Bone marrow aspirate smear; May-Grünwald-Giemsa stain.
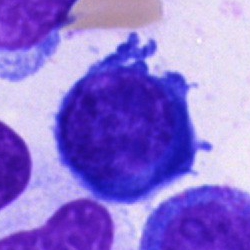

Impression → normoblast.